Bone marrow smear — 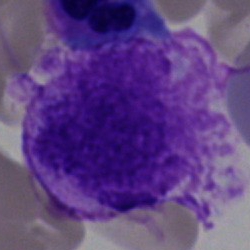The cell shown is an artefact.